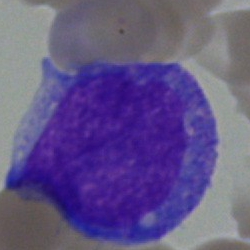

Morphology — basophilic granulocyte.